Bone marrow aspirate smear
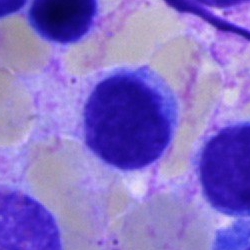 Specimen: bone marrow aspirate smear.
Cell: lymphocyte.
Lineage: lymphoid.